Bone marrow smear: 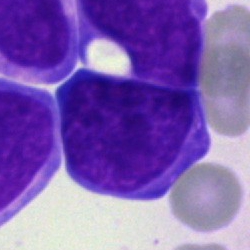

Morphology consistent with a blast cell.